Pappenheim-stained. Bone marrow smear.
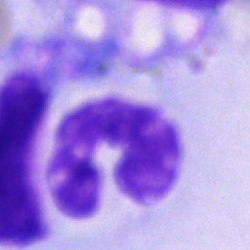

Cell: stab cell.